Cell of interest centered in the field; bone marrow smear.
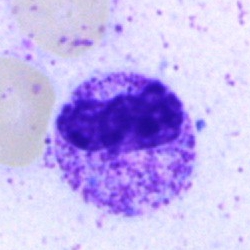Q: What cell is this?
A: A neutrophil (segmented).